Bone marrow smear · brightfield microscopy, 40× oil immersion · May-Grünwald-Giemsa/Pappenheim stain.
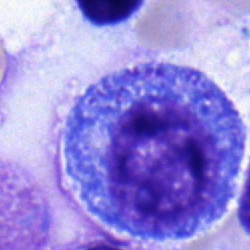

{"cell_type": "progranulocyte"}